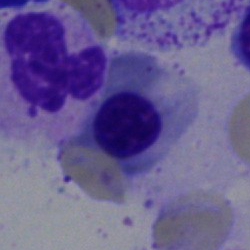
Morphology consistent with a nucleated red cell.